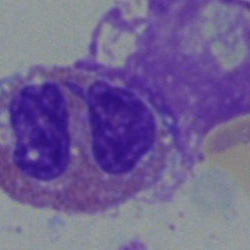

Cell at the center identified as an eosinophilic granulocyte.